Bone marrow aspirate smear: 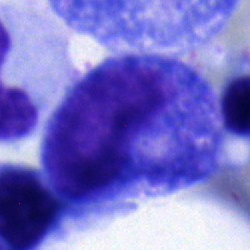Morphological class = promyelocyte.